Brightfield microscopy, 40× oil immersion; single-cell crop; bone marrow smear — 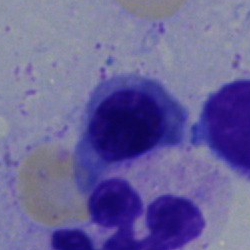Specimen: bone marrow aspirate smear.
Morphological class: erythroblast.